Brightfield microscopy, 40× oil immersion · bone marrow aspirate smear — 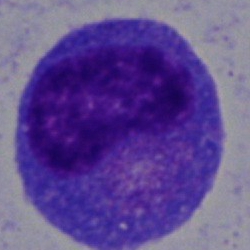
The classification is promyelocyte.